Bone marrow aspirate smear: 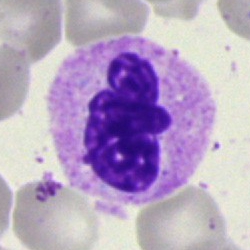 Showing a polymorphonuclear neutrophil.